Bone marrow aspirate smear — 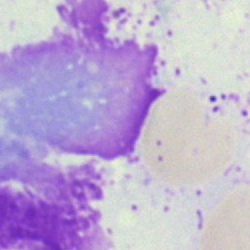Specimen: bone marrow smear.
Cell type: artifact.